250×250 px; bone marrow smear
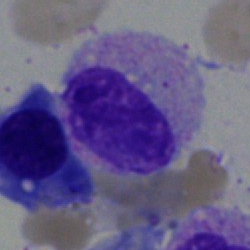
Q: Which cell type is shown here?
A: Myelocyte.